Bone marrow aspirate smear:
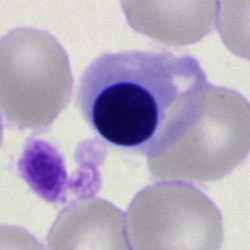 Q: Which cell type is shown here?
A: This is a nucleated red cell.